Bone marrow smear — 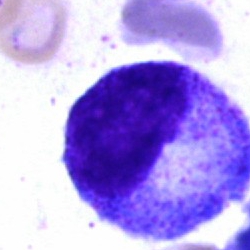
Q: What is shown here?
A: A progranulocyte.